Bone marrow smear:
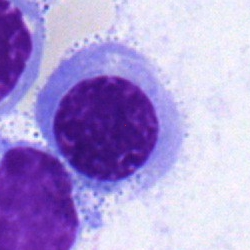
Cell type — normoblast.